Field centered on one cell · bone marrow smear
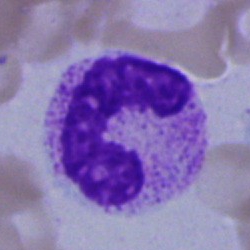
A polymorphonuclear neutrophil.